Bone marrow smear; May-Grünwald-Giemsa stain:
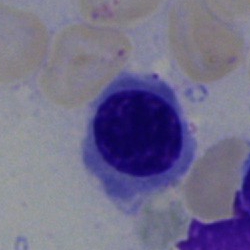
Impression — normoblast.